Bone marrow aspirate smear. 250 by 250 pixels. Brightfield microscopy, 40× oil immersion.
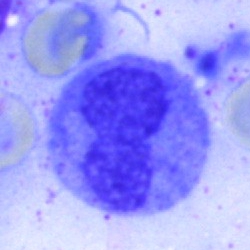

Specimen: bone marrow smear.
Morphological class: segmented neutrophil.
Lineage: myeloid.